Bone marrow aspirate smear — 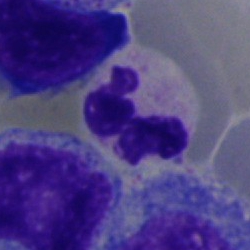
Q: What is shown here?
A: It is a segmented neutrophil.